Bone marrow smear; May-Grünwald-Giemsa/Pappenheim stain; 250×250
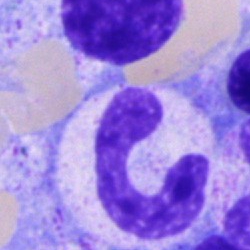
The cell shown is a band-form neutrophil.